Bone marrow smear — 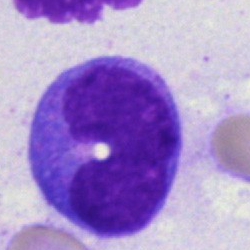
Q: Which cell type is shown here?
A: A monocyte.